Brightfield, 40× oil-immersion objective · bone marrow aspirate smear:
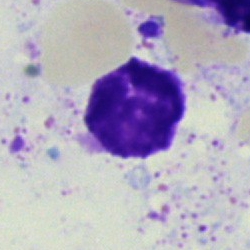
Showing an artefact.